40× oil immersion; bone marrow aspirate smear
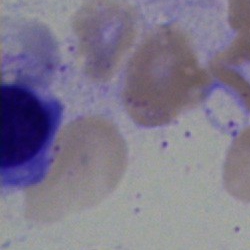
Cell: artifact.